Bone marrow aspirate smear.
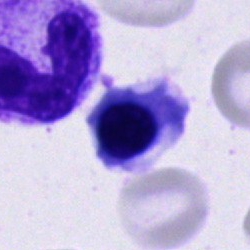 Specimen: bone marrow smear.
Morphological class: neutrophil (band).
Lineage: myeloid.